Bone marrow smear · single-cell crop · May-Grünwald-Giemsa stain
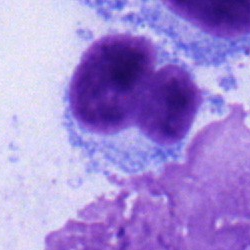
The classification is lymphocyte.